Image size 250×250 · bone marrow aspirate smear.
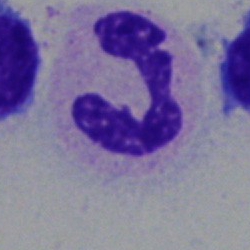

Cell type — polymorphonuclear neutrophil.